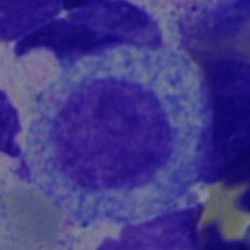 Specimen: bone marrow smear.
Classification: progranulocyte.
Lineage: myeloid.